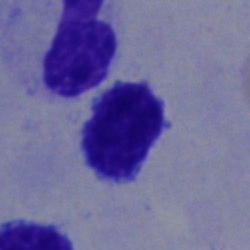

Impression — lymphocyte.